100× objective, oil immersion · peripheral blood film:
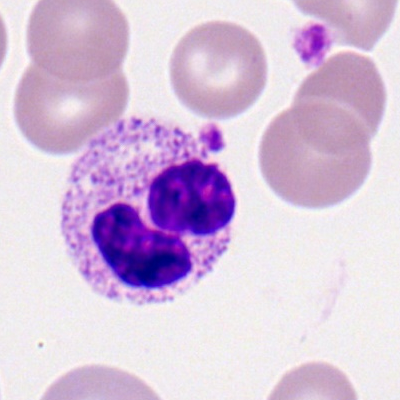
Showing a segmented neutrophil.